100× oil immersion. 400×400. Peripheral blood smear: 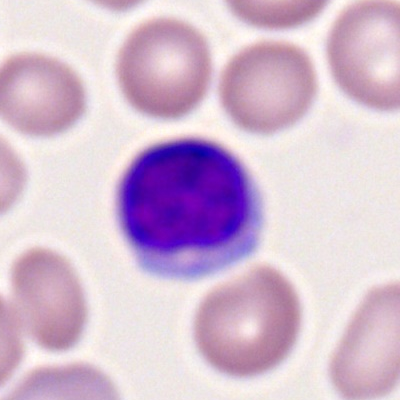

Cell: typical lymphocyte.